Bone marrow aspirate smear
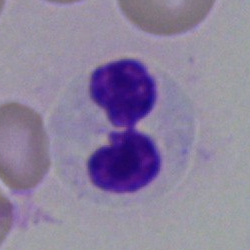
Classification = segmented neutrophil.